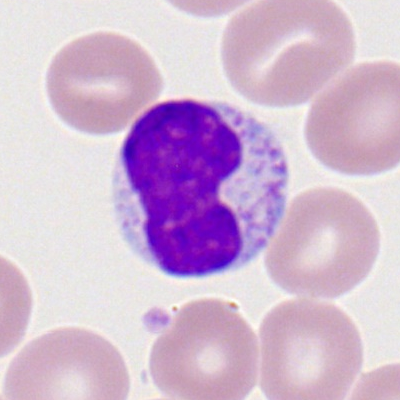
Specimen: peripheral blood film.
Classification: lymphocyte.
Lineage: lymphoid.